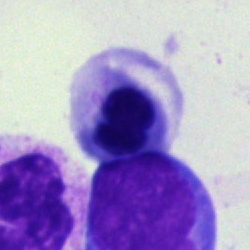
Cell: nucleated red cell.